Bone marrow aspirate smear.
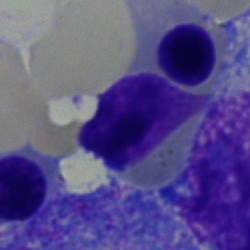
The morphological class is nucleated red cell.